Bone marrow aspirate smear · 250 by 250 pixels: 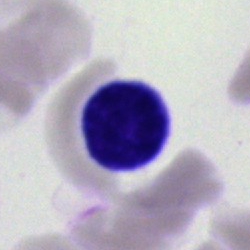 The cell shown is a lymphocyte.